Bone marrow smear: 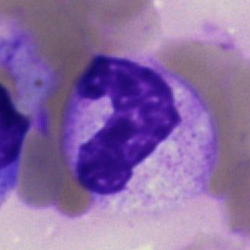Q: Which cell type is shown here?
A: This is a neutrophil (band).